Peripheral blood film — 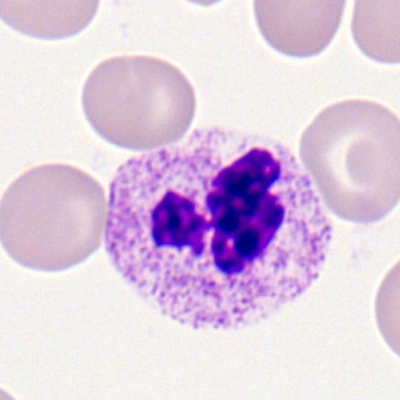

Q: What cell is this?
A: Segmented neutrophil.